Peripheral blood smear: 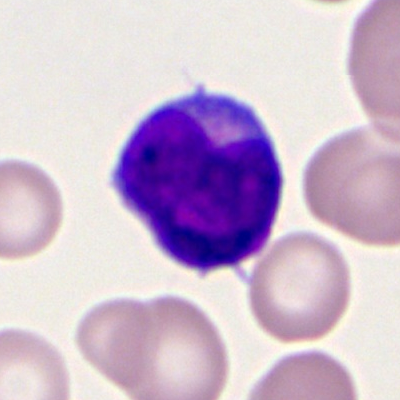

Cell at the center identified as a myeloblast.